Bone marrow aspirate smear
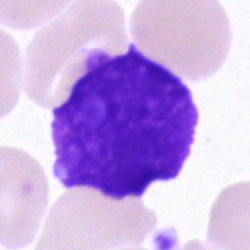

Morphological class = artifact.